Bone marrow aspirate smear · 40× objective, oil immersion · May-Grünwald-Giemsa stain
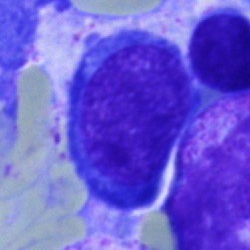Q: What type of cell is this?
A: It is a blast cell.